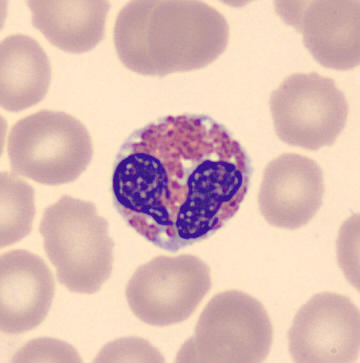

The cell shown is an eosinophilic granulocyte.